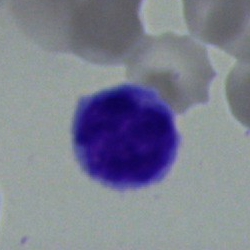 This is a lymphocyte.